MGG-stained · cropped around one cell · bone marrow aspirate smear
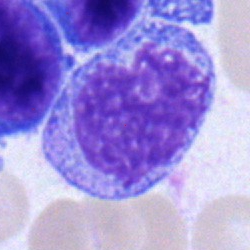
{"cell_type": "monocyte"}